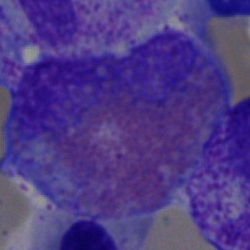 The cell type is eosinophil.